Bone marrow smear
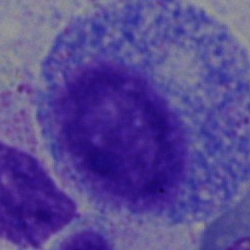Specimen: bone marrow aspirate smear.
Morphological class: progranulocyte.